Bone marrow aspirate smear
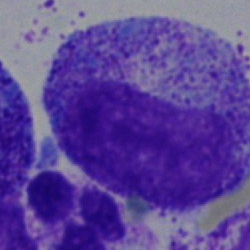 Showing a myelocyte.